Bone marrow smear.
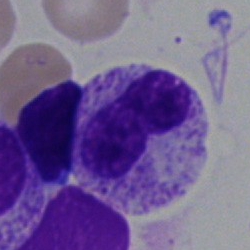

This is a band neutrophil.